Bone marrow smear
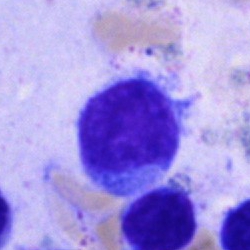

Q: Which cell type is shown here?
A: This is a lymphocyte.